Brightfield microscopy, 40× oil immersion; bone marrow smear; single-cell crop.
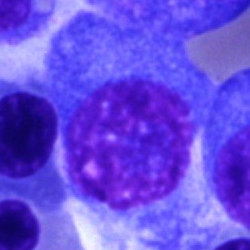

The cell is plasma cell.